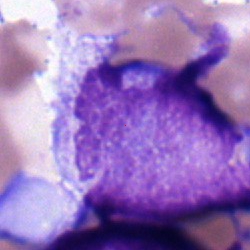A blast.